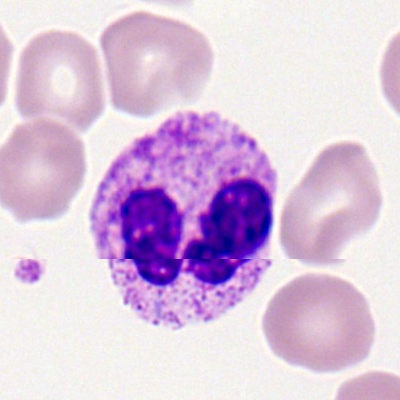
Q: What is shown here?
A: Neutrophil (segmented).